Bone marrow aspirate smear — 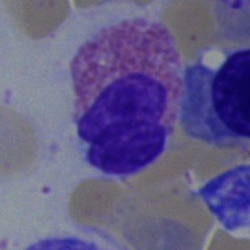 An eosinophilic granulocyte.